May-Grünwald-Giemsa/Pappenheim stain · 250×250 px · bone marrow aspirate smear: 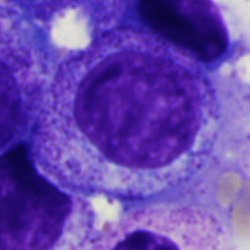 Morphology consistent with a myelocyte.